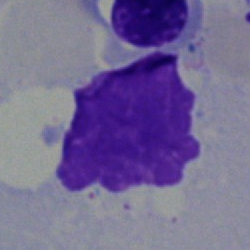 Morphology consistent with an artefact.